Bone marrow smear · 40× objective, oil immersion:
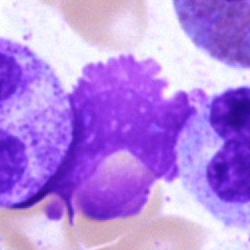
Specimen: bone marrow aspirate smear.
Cell type: artifact.